Cell of interest centered in the field; bone marrow smear: 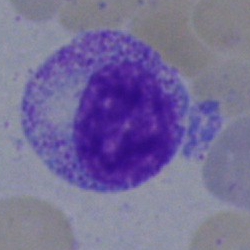Impression → myelocyte.